Bone marrow aspirate smear
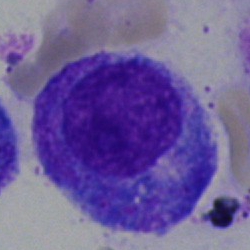

Cell at the center identified as a promyelocyte.